Peripheral blood smear
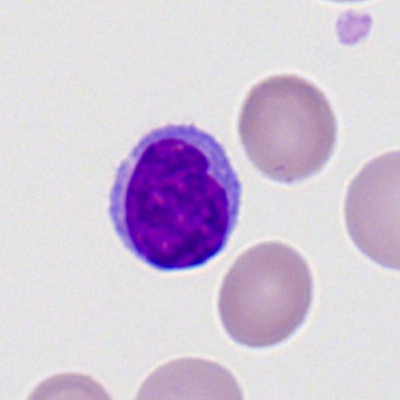
Cell at the center identified as a typical lymphocyte.